Brightfield microscopy, 40× oil immersion · bone marrow aspirate smear: 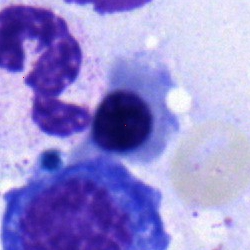A normoblast.